Bone marrow smear · 40× oil immersion · May-Grünwald-Giemsa/Pappenheim stain — 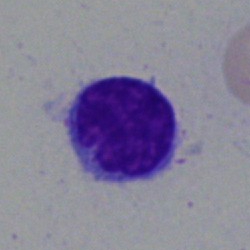

Q: Which cell type is shown here?
A: Lymphocyte.